40× oil immersion. Bone marrow smear.
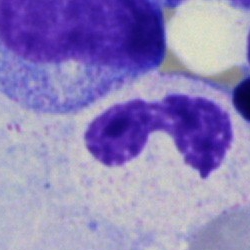The cell shown is a band-form neutrophil.